Bone marrow aspirate smear · cell of interest centered in the field:
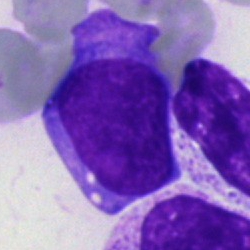Q: What cell is this?
A: It is a blast.